MGG-stained · 40× objective, oil immersion · bone marrow smear
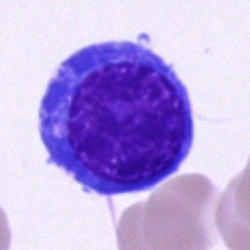
Morphology consistent with a nucleated red blood cell.